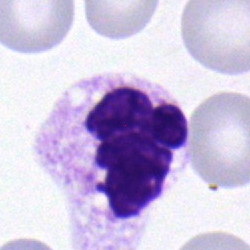Showing a segmented neutrophil.